Field centered on one cell · bone marrow aspirate smear: 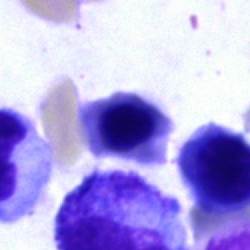

Nucleated red blood cell.